Single-cell crop; bone marrow aspirate smear — 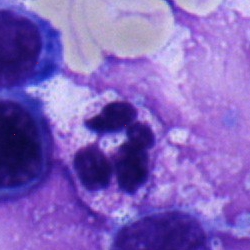
The cell shown is a neutrophil (segmented).